Bone marrow smear; image size 250×250; single-cell crop
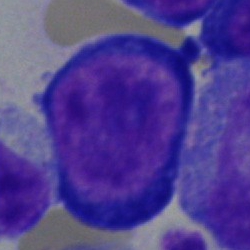
Specimen: bone marrow smear.
Cell: proerythroblast.
Lineage: erythroid.